Bone marrow smear — 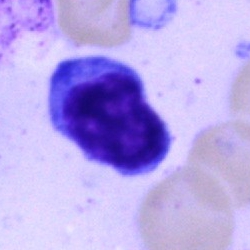{"cell_type": "lymphocyte", "lineage": "lymphoid"}